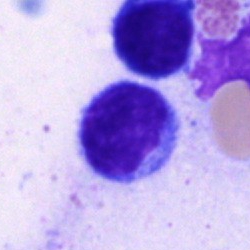Morphological class: lymphocyte.